Bone marrow aspirate smear
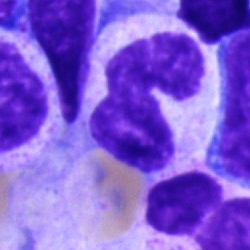
Morphology — band neutrophil.